Bone marrow smear.
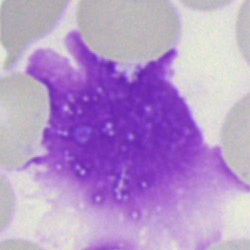

The cell shown is an artifact.